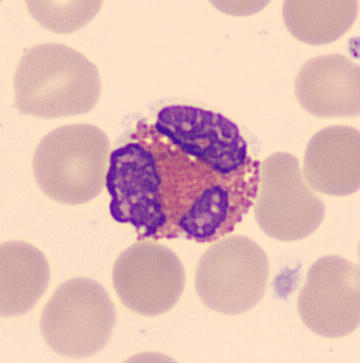 Acquisition: Peripheral blood film. Identified as an eosinophilic granulocyte.